Brightfield microscopy, 40× oil immersion; Pappenheim-stained; bone marrow aspirate smear: 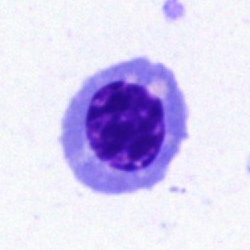
This is a nucleated red blood cell.